Bone marrow smear:
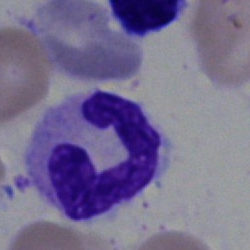
Morphology consistent with a polymorphonuclear neutrophil.